Brightfield microscopy, 40× oil immersion · bone marrow aspirate smear
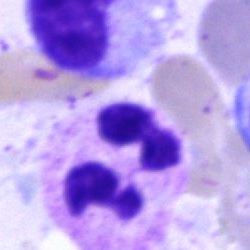Q: Which cell type is shown here?
A: A polymorphonuclear neutrophil.